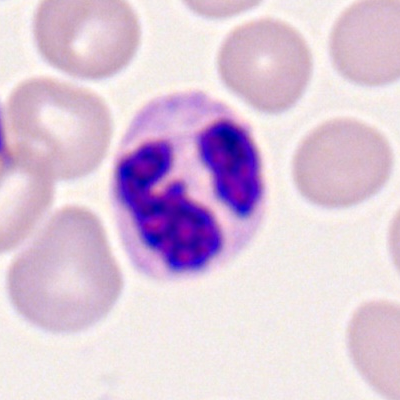This is a segmented neutrophil.